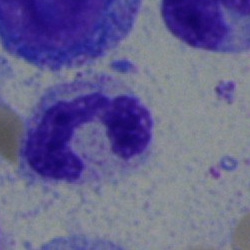
Bone marrow aspirate smear, cell at the center — segmented neutrophil.